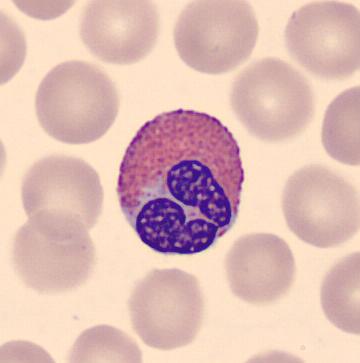 The cell is eosinophilic granulocyte. Image: Cropped around one cell · peripheral blood film.